Bone marrow aspirate smear.
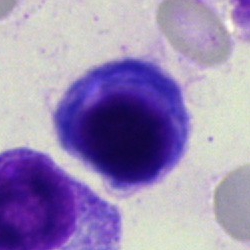Morphology → nucleated red cell.